Bone marrow smear. 40× oil immersion.
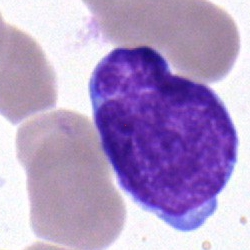Q: What is shown here?
A: A blast.